Bone marrow smear. Pappenheim-stained. Single-cell crop:
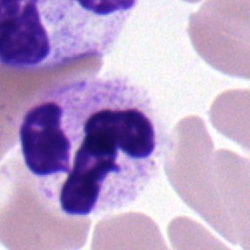 {"cell_type": "segmented neutrophil", "lineage": "myeloid"}